Peripheral blood film — 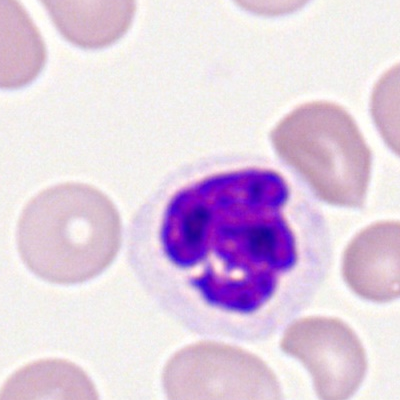
Cell type — neutrophil (segmented).